Bone marrow smear.
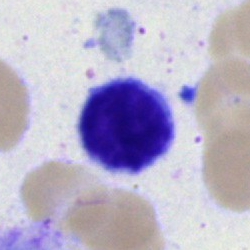This is a lymphocyte.